Bone marrow aspirate smear
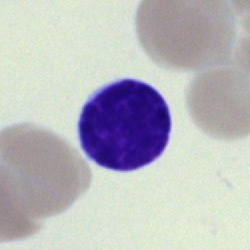

This is a lymphocyte.